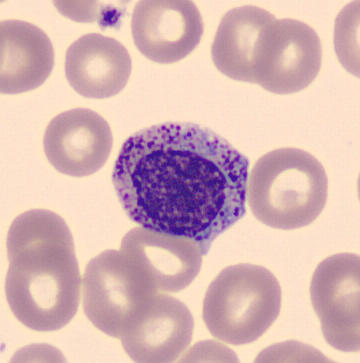

Preparation: Peripheral blood film; MGG-stained.

Q: What type of cell is this?
A: It is a myelocyte.